Bone marrow smear; brightfield, 40× oil-immersion objective; cropped around one cell
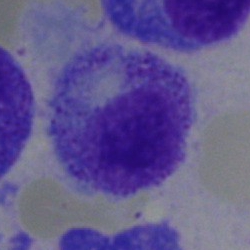
Morphological class = myelocyte.